Bone marrow aspirate smear — 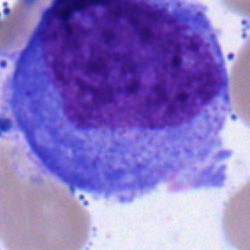 Q: What is the morphological classification of this cell?
A: This is a promyelocyte.